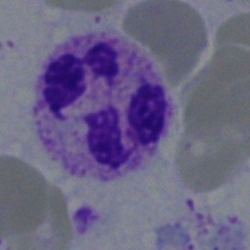 Classification = neutrophil (segmented).